Peripheral blood smear:
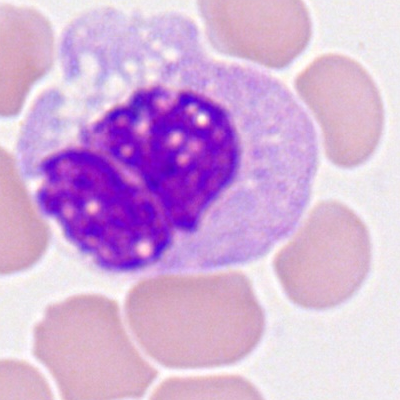Q: What cell is this?
A: A monocyte.